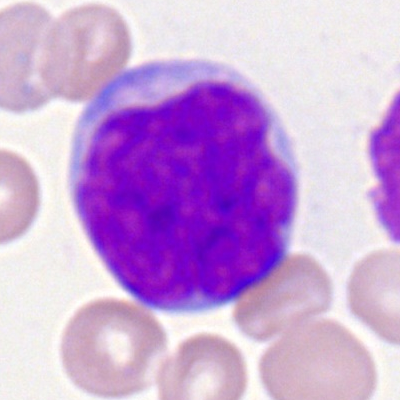
Morphology consistent with a myeloblast.